Peripheral blood film.
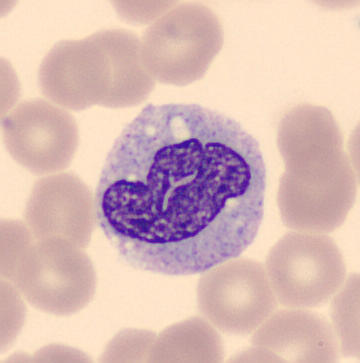

Specimen: peripheral blood smear.
Classification: monocyte.